Bone marrow aspirate smear
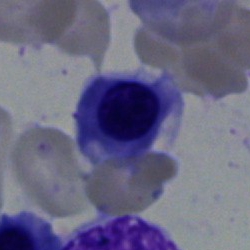Specimen: bone marrow aspirate smear.
Classification: nucleated red cell.
Lineage: erythroid.